Bone marrow smear:
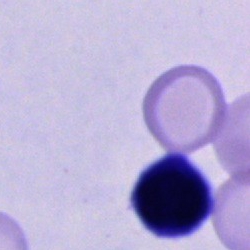

Impression → unidentifiable cell.